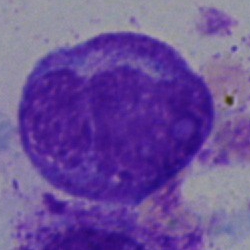Specimen: bone marrow smear.
Cell type: progranulocyte.
Lineage: myeloid.